Bone marrow smear; MGG-stained.
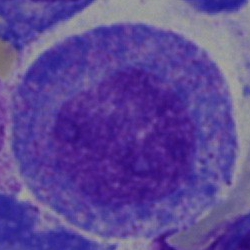Specimen: bone marrow aspirate smear.
Cell type: progranulocyte.